Bone marrow aspirate smear; 40× objective, oil immersion:
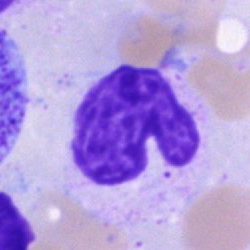

Morphology consistent with an artefact.